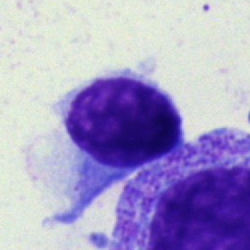Morphology → lymphocyte.